Bone marrow smear: 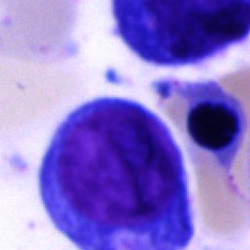
Proerythroblast.